Peripheral blood smear:
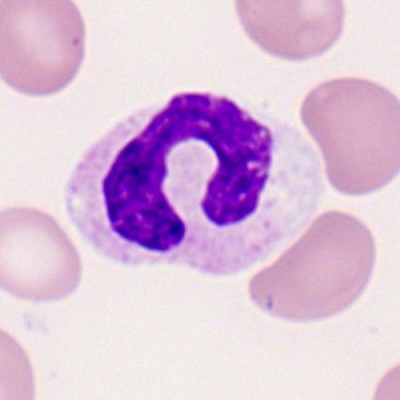{"cell_type": "neutrophil (band)", "lineage": "myeloid"}